400 by 400 pixels. Peripheral blood film.
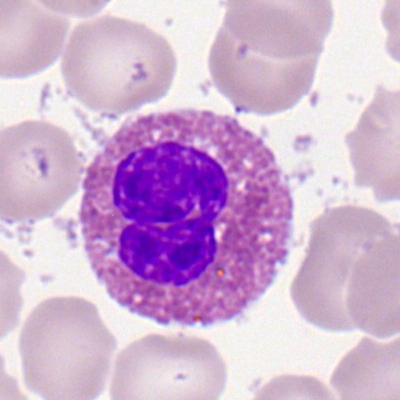

Classification: eosinophilic granulocyte.